Bone marrow aspirate smear: 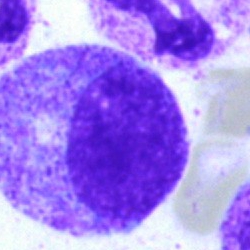Impression → myelocyte.